Bone marrow aspirate smear · 40× objective, oil immersion — 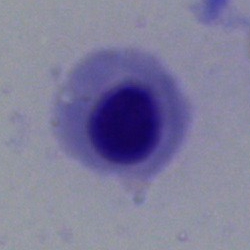Morphological class: nucleated red cell.